Peripheral blood film · field centered on one cell:
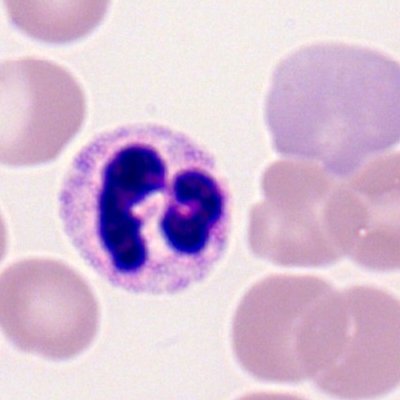
Q: Which cell type is shown here?
A: It is a polymorphonuclear neutrophil.